Bone marrow aspirate smear · single-cell crop — 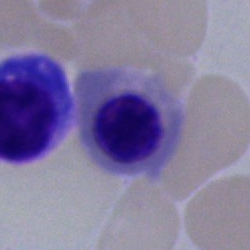

Cell type = erythroblast.